Bone marrow smear.
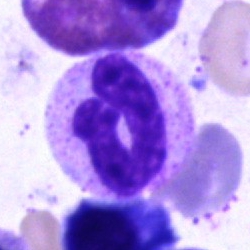 Morphology consistent with a neutrophil (band).